May-Grünwald-Giemsa stain. Bone marrow smear — 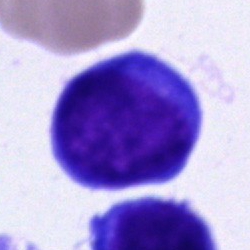Morphology consistent with a blast.